Bone marrow aspirate smear — 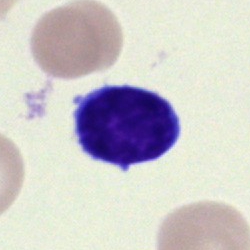

Morphological class = lymphocyte.